250 by 250 pixels. Bone marrow smear — 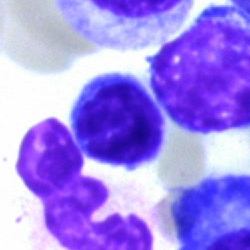 Morphology → lymphocyte.